Peripheral blood smear; cell of interest centered in the field: 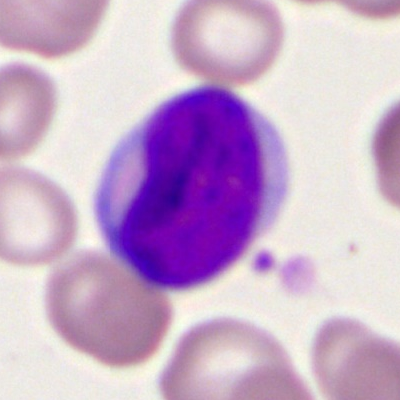
Morphology → myeloid blast.